Peripheral blood smear
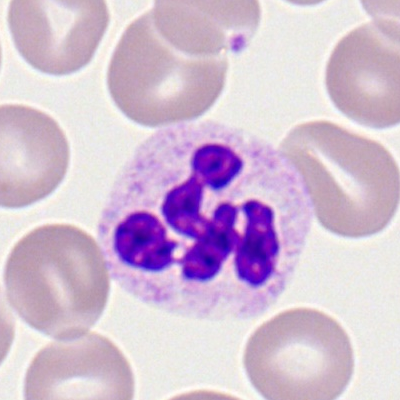

Classification — polymorphonuclear neutrophil.